Bone marrow smear — 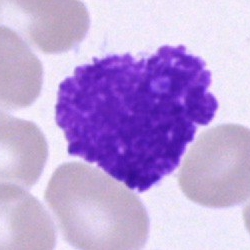 Classification — artifact.